Bone marrow smear · Pappenheim-stained: 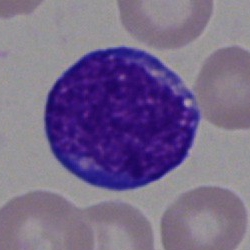The cell type is blast.